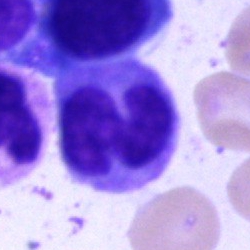This is a monocyte.